Bone marrow aspirate smear: 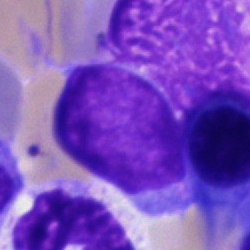 Morphological class — blast.